Peripheral blood film
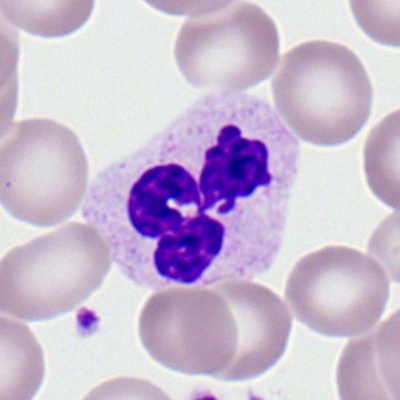

Morphological class: polymorphonuclear neutrophil.